Bone marrow aspirate smear. Single-cell crop:
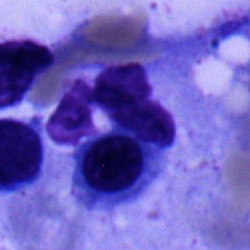
{"cell_type": "polymorphonuclear neutrophil", "lineage": "myeloid"}